Bone marrow smear — 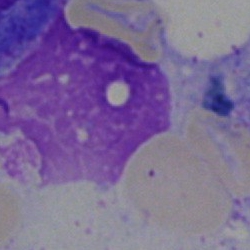
{"cell_type": "artifact"}